Peripheral blood film — 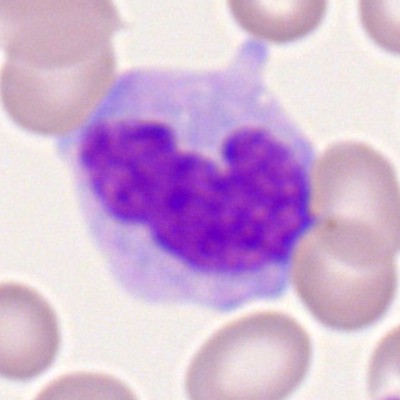
Monocyte.